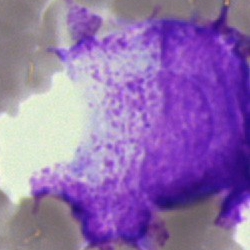Q: What is shown here?
A: Blast.